May-Grünwald-Giemsa stain. Bone marrow smear.
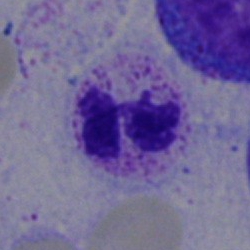 The cell shown is a polymorphonuclear neutrophil.